Bone marrow aspirate smear · May-Grünwald-Giemsa stain: 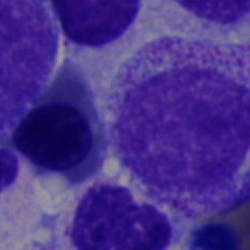

Cell type — myelocyte.